Pappenheim-stained · brightfield, 40× oil-immersion objective · bone marrow aspirate smear — 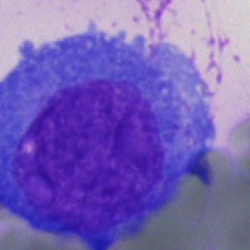 Specimen: bone marrow aspirate smear.
Cell: blast.